Bone marrow smear.
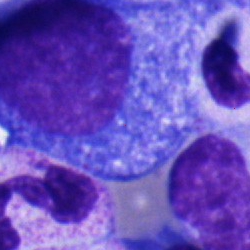

A progranulocyte.